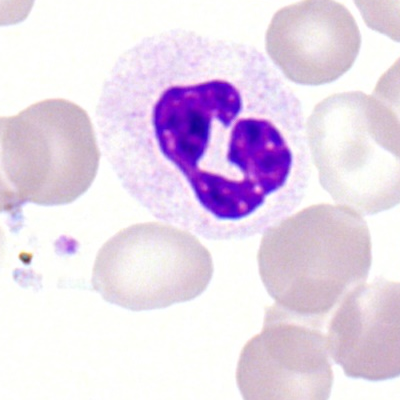 Morphology → polymorphonuclear neutrophil.